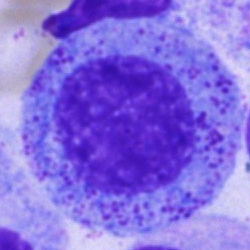

Q: What is the morphological classification of this cell?
A: A progranulocyte.